Bone marrow smear
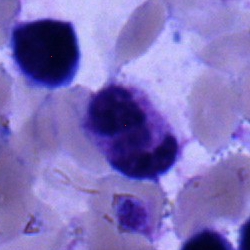
The classification is segmented neutrophil.